250 by 250 pixels; bone marrow aspirate smear.
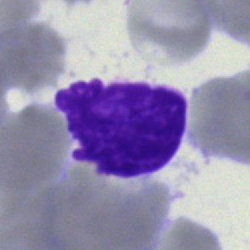

The cell type is artifact.